Bone marrow smear:
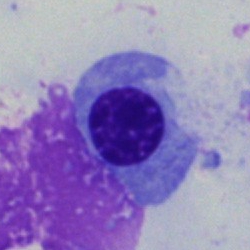 Cell: normoblast.